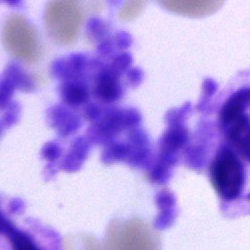Q: What is shown here?
A: An artifact.